Peripheral blood smear
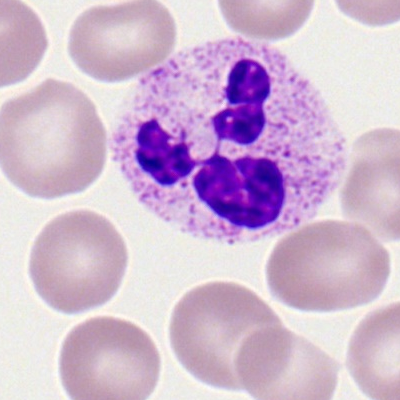
Morphology → polymorphonuclear neutrophil.